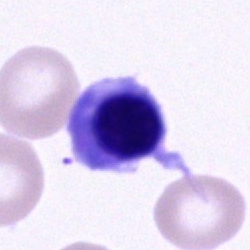

Classification = nucleated red cell.